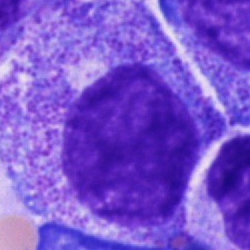 Impression → progranulocyte.